Bone marrow aspirate smear.
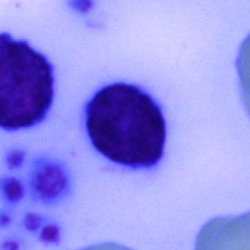 Specimen: bone marrow smear.
Cell type: lymphocyte.